Bone marrow smear. Brightfield, 40× oil-immersion objective: 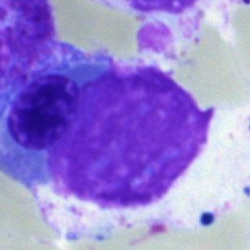
Morphological class: artefact.